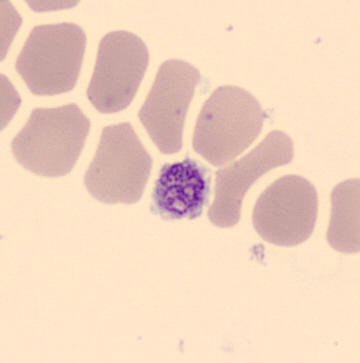Peripheral blood smear. This is a platelet (thrombocyte).